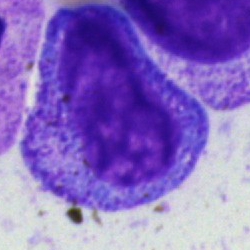

Morphological class — progranulocyte.